250×250. Bone marrow aspirate smear — 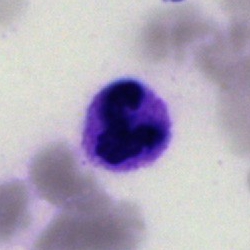Showing a segmented neutrophil.